100× oil immersion, 14.14 px/µm; peripheral blood film.
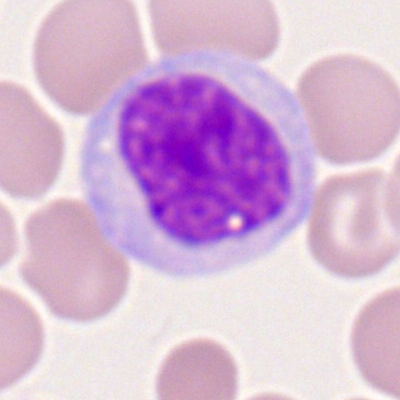Q: What type of cell is this?
A: A monocyte.